May-Grünwald-Giemsa/Pappenheim stain; bone marrow smear: 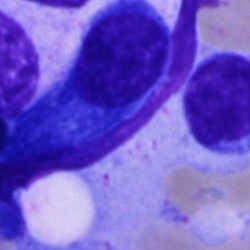

This is a plasma cell.